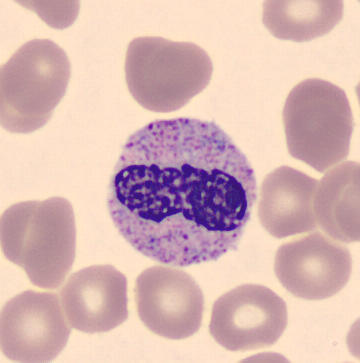
Identified as a stab cell.
Preparation: Peripheral blood smear.